Bone marrow aspirate smear: 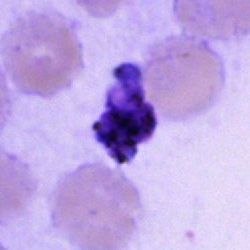

Q: What type of cell is this?
A: It is an unidentifiable cell.